Bone marrow smear.
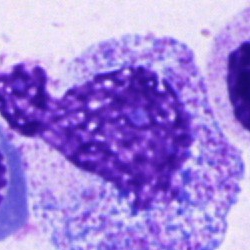The cell type is progranulocyte.